MGG-stained. Bone marrow smear.
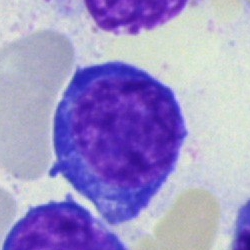

Cell — nucleated red cell.